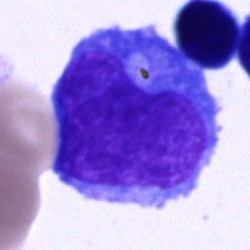
Cell at the center identified as a blast.